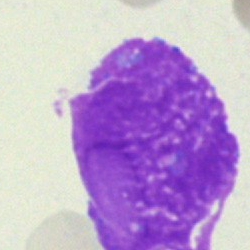

Morphological class — artefact.